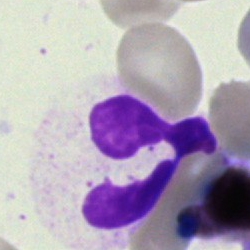Q: Which cell type is shown here?
A: This is a polymorphonuclear neutrophil.